Bone marrow aspirate smear
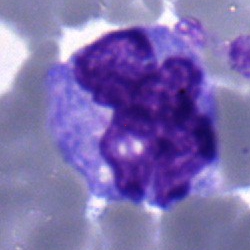

The cell shown is a monocyte.